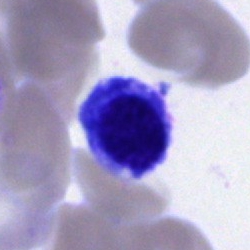

Morphology consistent with an erythroblast.